Cell of interest centered in the field. Bone marrow smear:
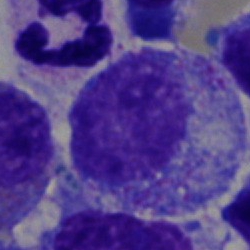

Cell — progranulocyte.